May-Grünwald-Giemsa stain · bone marrow smear: 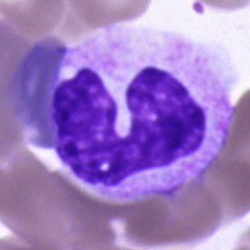Morphology consistent with a band neutrophil.